Bone marrow aspirate smear. May-Grünwald-Giemsa stain.
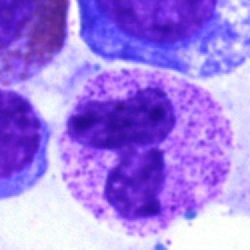
Morphology — segmented neutrophil.